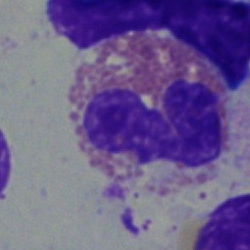

Impression — eosinophilic granulocyte.